Bone marrow smear:
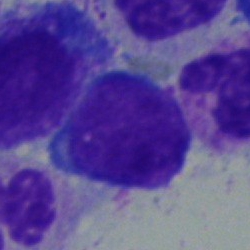

Morphology consistent with a blast cell.